Brightfield, 40× oil-immersion objective · bone marrow smear · field centered on one cell:
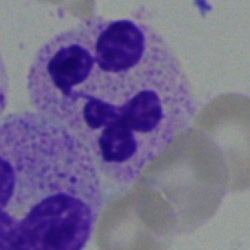

The cell shown is a segmented neutrophil.